Bone marrow aspirate smear; 250×250 px:
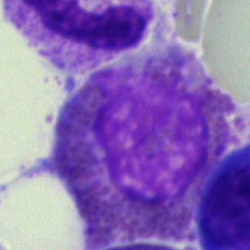

Impression → eosinophilic granulocyte.